Peripheral blood film; May-Grünwald-Giemsa-stained:
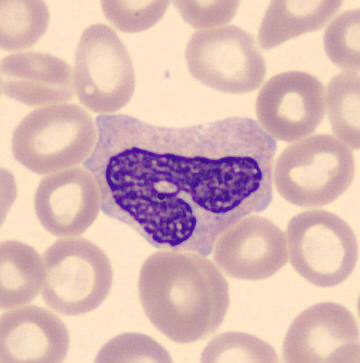 A stab cell.